Cropped around one cell · 100× oil immersion, 14.14 px/µm · peripheral blood smear.
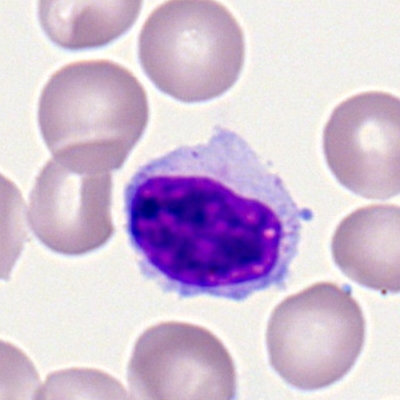 Morphology — lymphocyte.